May-Grünwald-Giemsa/Pappenheim stain · bone marrow smear
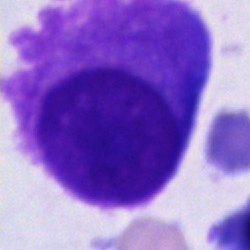 Plasmacyte.